250 by 250 pixels; bone marrow aspirate smear: 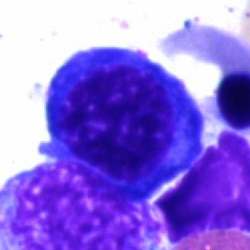 Q: Which cell type is shown here?
A: Erythroblast.